Bone marrow aspirate smear — 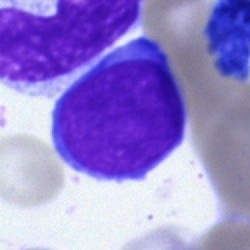

Cell type: blast.